Bone marrow smear · 250×250 px · Pappenheim-stained — 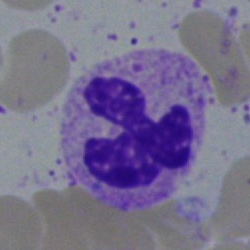

Morphology — segmented neutrophil.